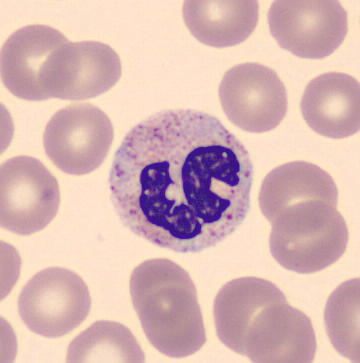
The cell shown is a neutrophil (segmented).